400×400 px. Peripheral blood smear. Single-cell crop
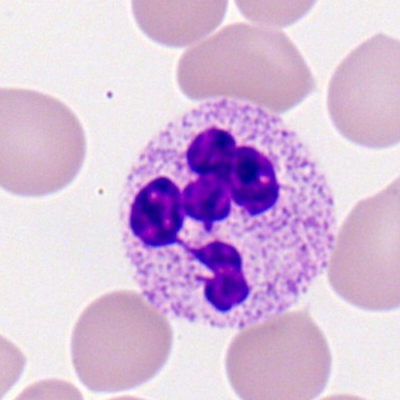

Specimen: peripheral blood smear.
Cell: polymorphonuclear neutrophil.